Bone marrow smear:
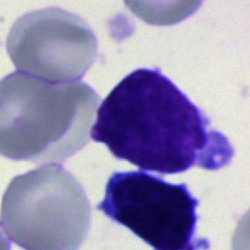 Specimen: bone marrow smear.
Cell: lymphocyte.